Bone marrow smear.
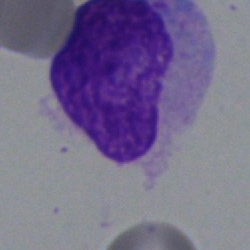
Showing an artifact.